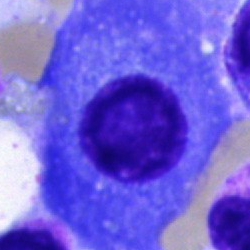

Bone marrow aspirate smear, cell at the center — plasmacyte.